Peripheral blood smear · cropped around one cell · Romanowsky stain:
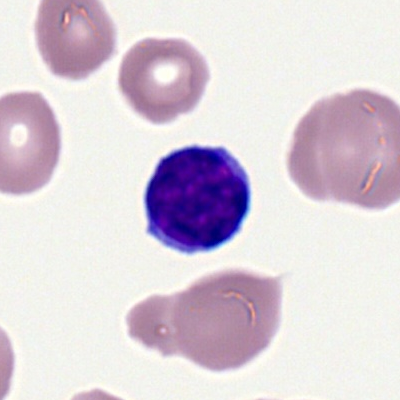Cell at the center identified as a typical lymphocyte.